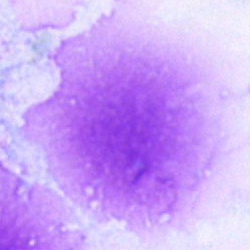Q: What is shown here?
A: An artefact.